Bone marrow aspirate smear.
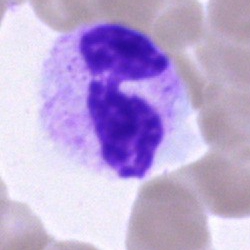Specimen: bone marrow aspirate smear.
Cell: polymorphonuclear neutrophil.